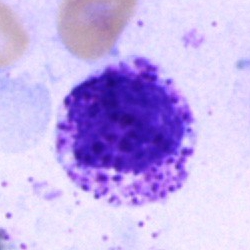
Q: Which cell type is shown here?
A: Basophil.